Single-cell crop. 250 by 250 pixels. Bone marrow aspirate smear.
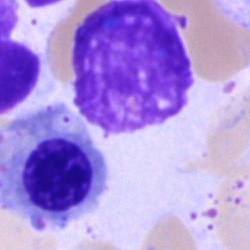
Morphology → nucleated red cell.